Bone marrow smear — 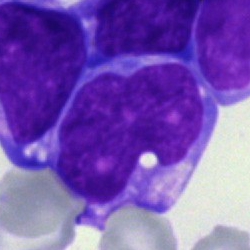Cell type: blast.